Bone marrow aspirate smear
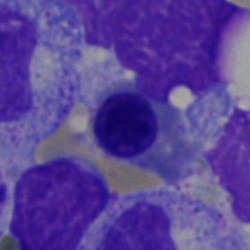Classification — erythroblast.